Bone marrow smear; 40× oil immersion — 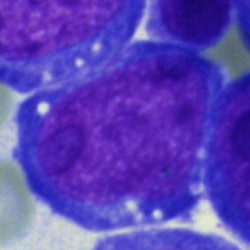 Morphology consistent with a blast cell.